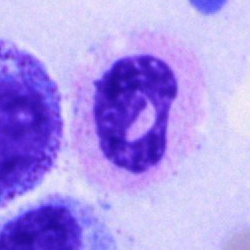

Q: What is shown here?
A: A polymorphonuclear neutrophil.